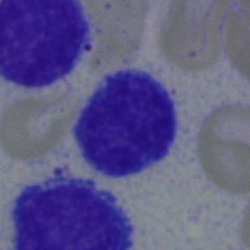
Showing a lymphocyte.